Romanowsky-type stain. Cropped around one cell. Peripheral blood film: 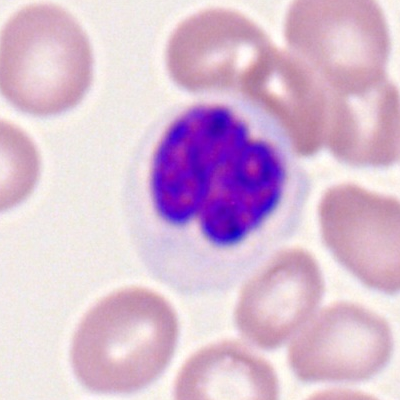
Showing a neutrophil (segmented).